Bone marrow aspirate smear; 40× objective, oil immersion:
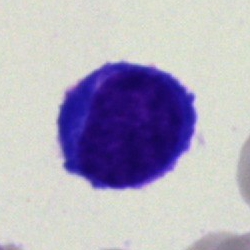

Morphology consistent with a lymphocyte.